Bone marrow aspirate smear · 40× objective, oil immersion · cell of interest centered in the field.
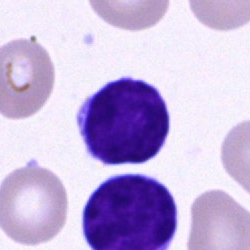
Lymphocyte.